Brightfield, 40× oil-immersion objective. Bone marrow smear — 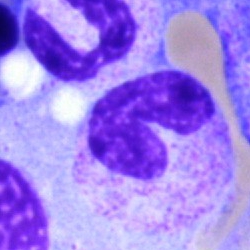 A band neutrophil.